Bone marrow smear: 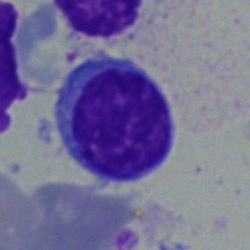Morphology consistent with a lymphocyte.